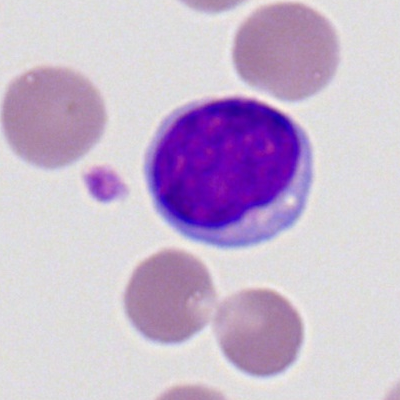 {"cell_type": "lymphocyte"}